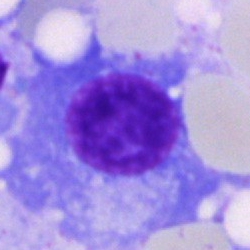 This is a plasmacyte.